Bone marrow aspirate smear. 250×250. 40× objective, oil immersion.
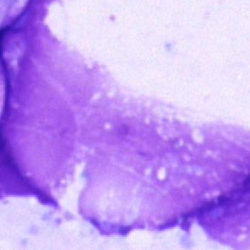

An artifact.